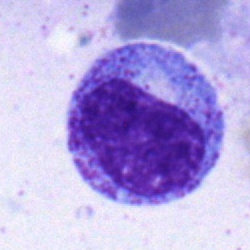

Myelocyte.